Bone marrow aspirate smear · 250×250 px · MGG-stained — 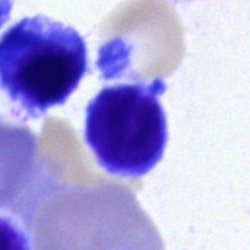
Impression — lymphocyte.